Pappenheim-stained; cropped around one cell; bone marrow aspirate smear:
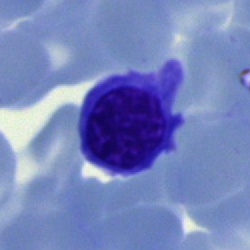 {"cell_type": "normoblast", "lineage": "erythroid"}